Romanowsky-type stain. Peripheral blood smear. 400×400 px.
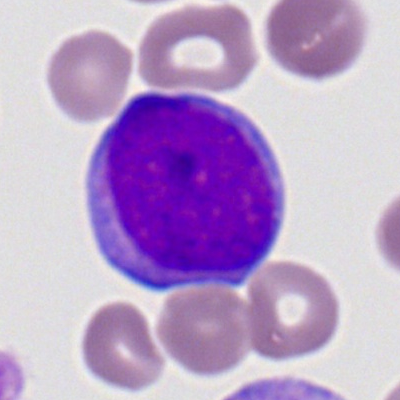The cell shown is a myeloid blast.